Bone marrow aspirate smear.
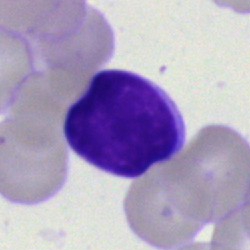

The cell type is lymphocyte.